400×400 px. Peripheral blood smear:
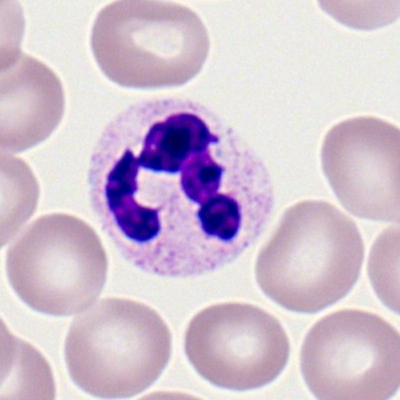
Specimen: peripheral blood film.
Morphological class: neutrophil (segmented).
Lineage: myeloid.